Bone marrow aspirate smear: 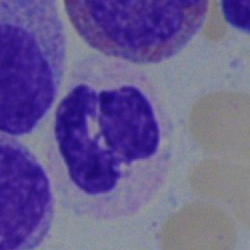Impression → segmented neutrophil.